Bone marrow smear: 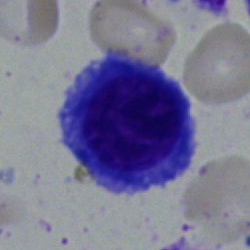Showing an erythroblast.